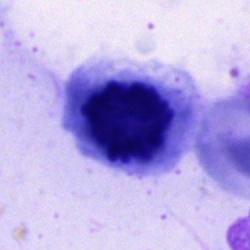Morphology consistent with a nucleated red blood cell.